Bone marrow aspirate smear.
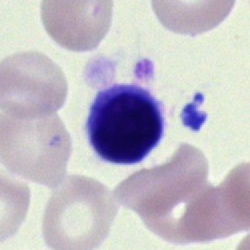

The cell shown is a lymphocyte.